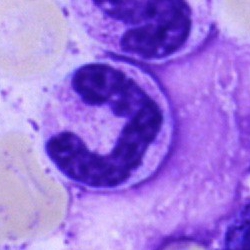 Q: What is the morphological classification of this cell?
A: This is a band-form neutrophil.